Brightfield microscopy, 40× oil immersion; bone marrow smear:
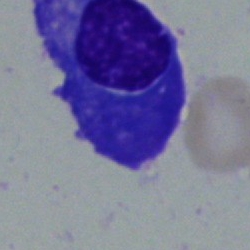
{"cell_type": "plasmacyte", "lineage": "lymphoid"}